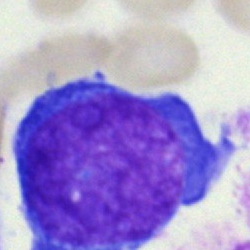Morphology — blast cell.